250×250; bone marrow aspirate smear: 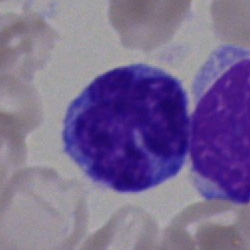 Q: Which cell type is shown here?
A: This is a lymphocyte.